Bone marrow smear. MGG-stained
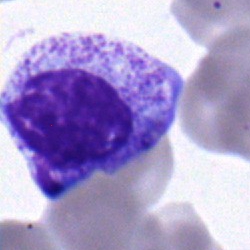
Q: What is shown here?
A: Myelocyte.